Bone marrow smear
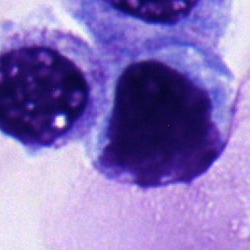

A monocyte.